Brightfield microscopy, 40× oil immersion · bone marrow aspirate smear — 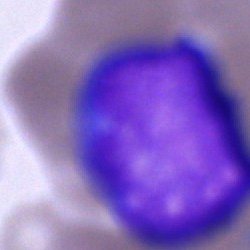Q: What type of cell is this?
A: Blast.